Bone marrow smear. 40× oil immersion — 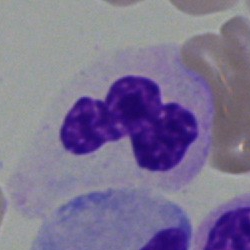Classification = segmented neutrophil.